250 by 250 pixels. Bone marrow smear: 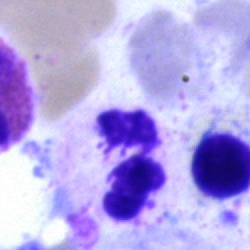
The cell is neutrophil (segmented).